Bone marrow aspirate smear. Cropped around one cell
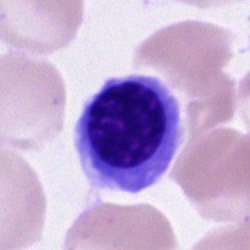

Specimen: bone marrow aspirate smear.
Classification: normoblast.
Lineage: erythroid.